Bone marrow smear; single-cell crop; Pappenheim-stained.
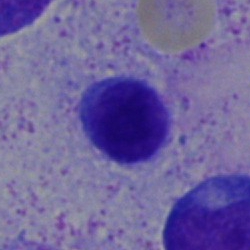
Specimen: bone marrow aspirate smear.
Morphological class: lymphocyte.
Lineage: lymphoid.